Bone marrow aspirate smear; cell of interest centered in the field.
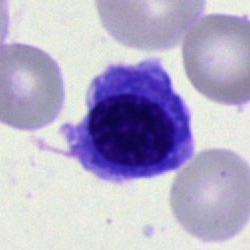 {"cell_type": "normoblast"}